Bone marrow smear:
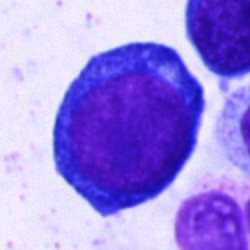 Classification = proerythroblast.